Bone marrow aspirate smear · 40× objective, oil immersion — 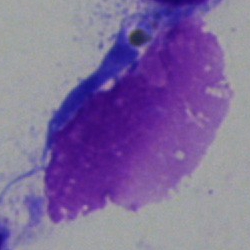The cell is artifact.